Bone marrow smear · 250×250: 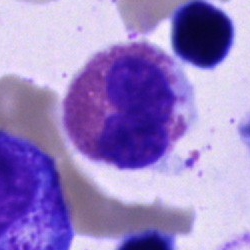
Cell at the center identified as an eosinophil.